Bone marrow aspirate smear. Image size 250×250 — 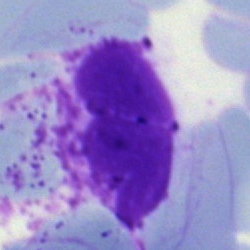Specimen: bone marrow smear.
Cell: artifact.